Cropped around one cell; brightfield, 40× oil-immersion objective; bone marrow smear
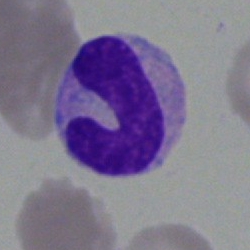

Q: What type of cell is this?
A: A band-form neutrophil.